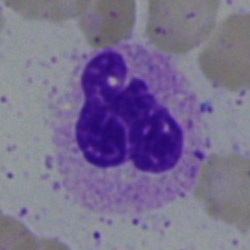Morphological class: segmented neutrophil.